MGG-stained. Bone marrow aspirate smear. 250×250 px
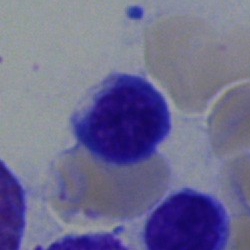Lymphocyte.